Bone marrow smear · brightfield, 40× oil-immersion objective — 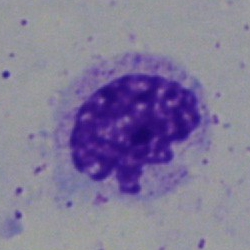
Morphological class = polymorphonuclear neutrophil.